Bone marrow aspirate smear
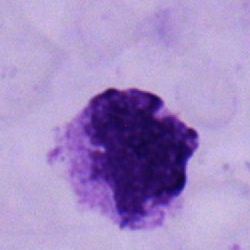
A neutrophil (segmented).